Bone marrow aspirate smear.
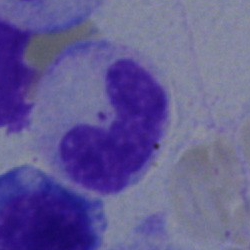

Morphology — band neutrophil.